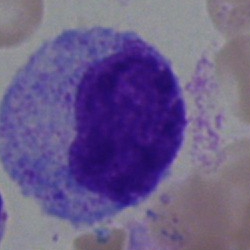

Morphology — myelocyte.